Single-cell crop; bone marrow aspirate smear: 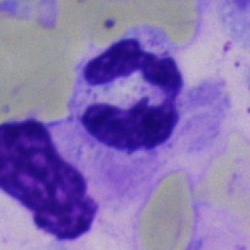
The classification is segmented neutrophil.